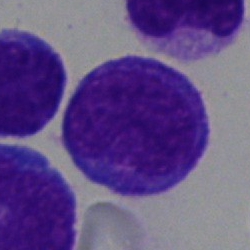Showing a blast.